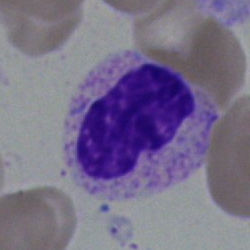Q: What type of cell is this?
A: A band neutrophil.